Brightfield, 40× oil-immersion objective · bone marrow aspirate smear: 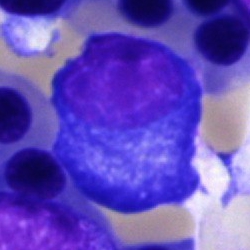
The cell type is plasmacyte.